Bone marrow smear.
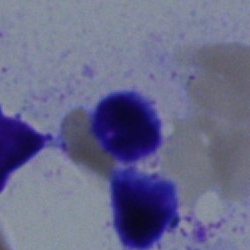
Specimen: bone marrow smear.
Cell type: lymphocyte.
Lineage: lymphoid.